Bone marrow aspirate smear — 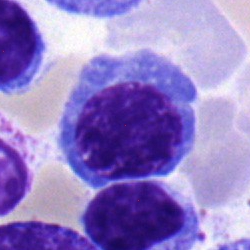Impression → nucleated red cell.